Cropped around one cell · bone marrow aspirate smear.
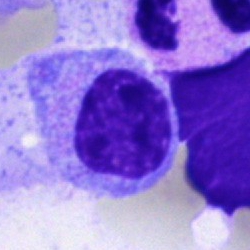

Morphology — myelocyte.